Image size 250×250; bone marrow aspirate smear.
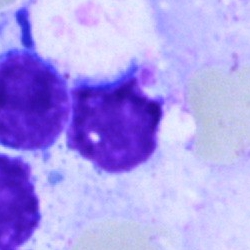

{"cell_type": "artifact"}